Bone marrow smear: 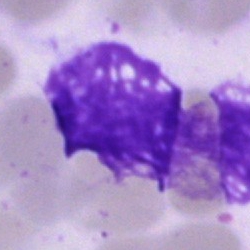 The cell shown is an artifact.